Bone marrow smear
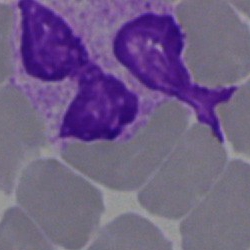 The classification is artifact.